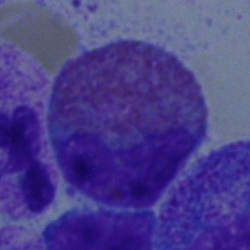

Bone marrow smear showing an eosinophilic granulocyte.